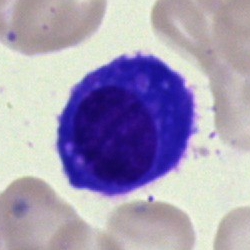Impression → plasma cell.